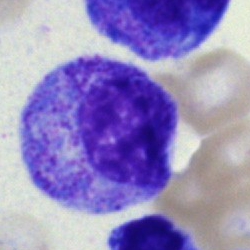
Q: What is the morphological classification of this cell?
A: Progranulocyte.